Bone marrow smear
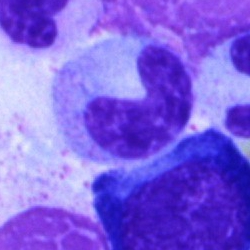
Q: What is shown here?
A: Band neutrophil.